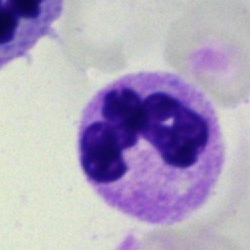Morphological class: segmented neutrophil.